Peripheral blood film:
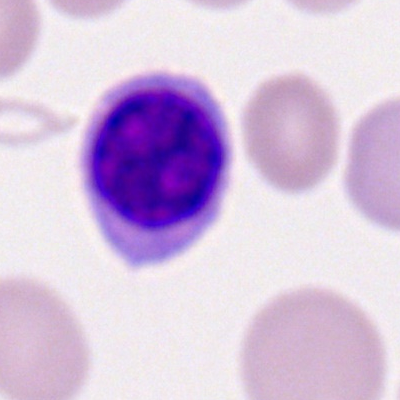
Specimen: peripheral blood film.
Classification: lymphocyte.
Lineage: lymphoid.